40× objective, oil immersion; bone marrow smear — 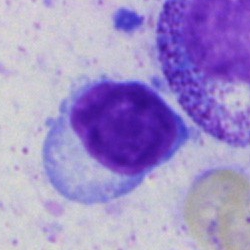

Impression → plasma cell.